Peripheral blood smear
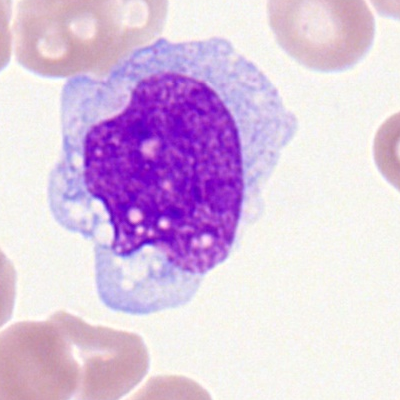Impression — monocyte.